Bone marrow aspirate smear.
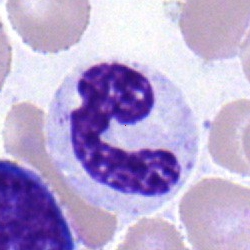
Q: What is the morphological classification of this cell?
A: A polymorphonuclear neutrophil.